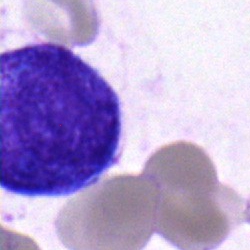Morphology → blast cell.